Bone marrow aspirate smear
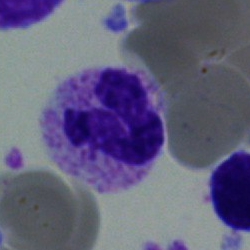

The cell shown is a band-form neutrophil.